Bone marrow smear. Field centered on one cell — 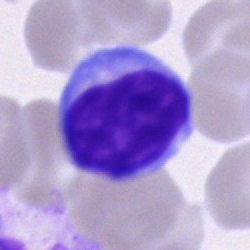This is a lymphocyte.